Bone marrow smear — 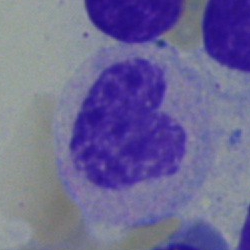
Impression — band neutrophil.